Peripheral blood film · May Grünwald-Giemsa stain — 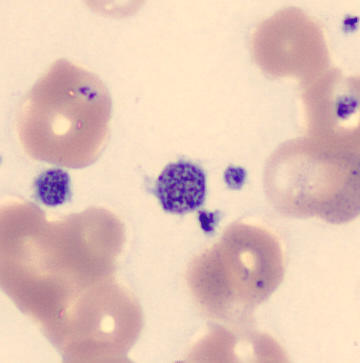{"cell_type": "platelet"}